Brightfield microscopy, 40× oil immersion; 250 by 250 pixels; bone marrow smear.
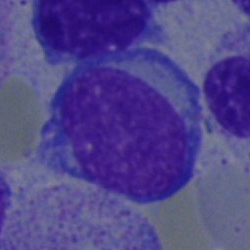{"cell_type": "lymphocyte", "lineage": "lymphoid"}